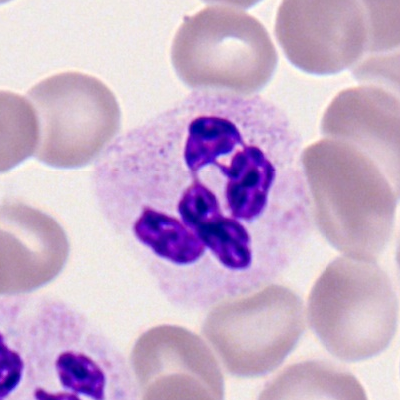Cell type = neutrophil (segmented).